Peripheral blood film — 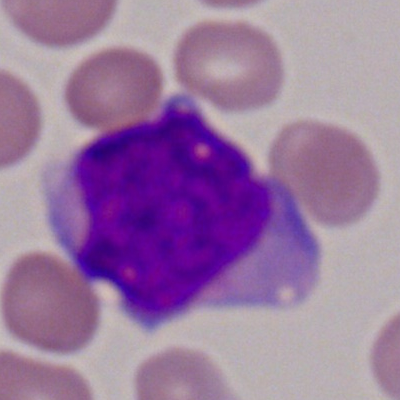
Myeloid blast.